Bone marrow aspirate smear — 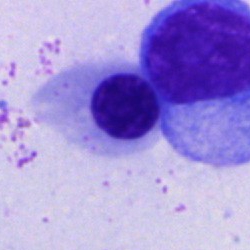

This is a nucleated red blood cell.